Bone marrow smear
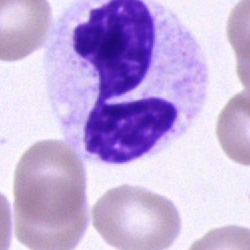 Impression → segmented neutrophil.